Brightfield microscopy, 40× oil immersion; bone marrow aspirate smear — 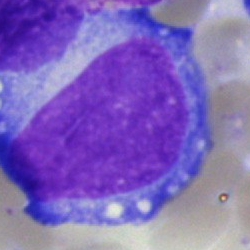 Q: Identify the cell.
A: A blast cell.